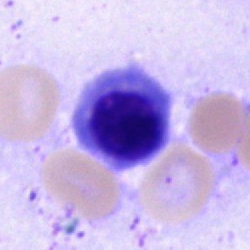 Q: What is shown here?
A: An erythroblast.